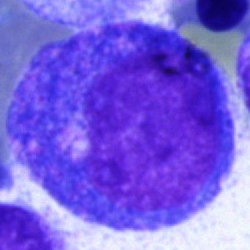
Morphological class = promyelocyte.